Bone marrow aspirate smear. Single-cell crop — 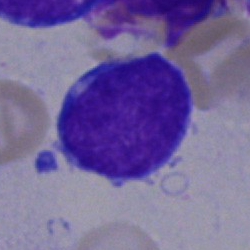
Morphology → blast cell.